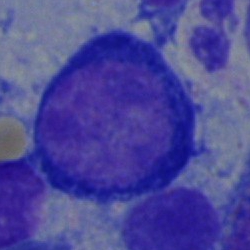Specimen: bone marrow smear.
Cell: pronormoblast.
Lineage: erythroid.